Bone marrow aspirate smear: 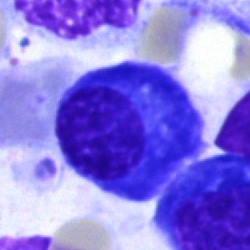
Impression → plasmacyte.